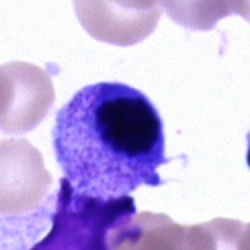This is an unidentifiable cell.